Imaged on a CellaVision DM96 analyser. 360×363 px. Peripheral blood film — 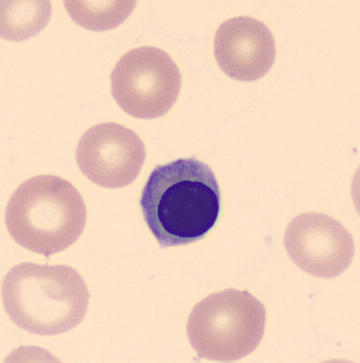
Cell — normoblast.